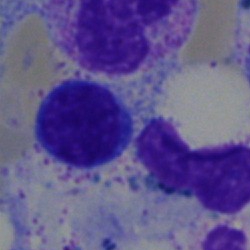
The cell is lymphocyte.